Brightfield microscopy, 40× oil immersion; image size 250×250; bone marrow aspirate smear
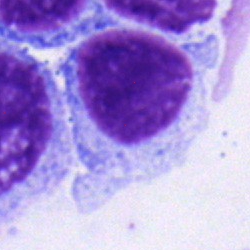
Cell at the center identified as a lymphocyte.